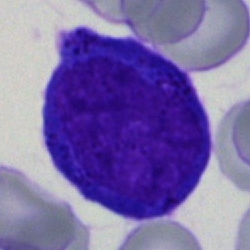Showing a proerythroblast.